Bone marrow smear. May-Grünwald-Giemsa/Pappenheim stain. Cropped around one cell:
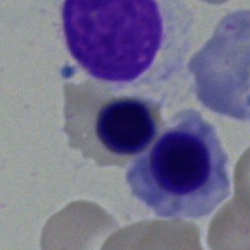Morphological class — normoblast.